Bone marrow smear · single-cell crop · 250×250.
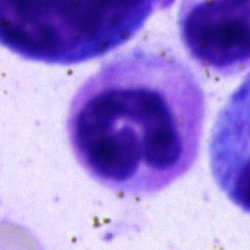

Morphology consistent with a neutrophil (segmented).